Pappenheim-stained · bone marrow aspirate smear:
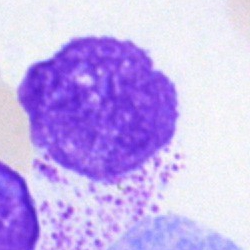

Morphology consistent with an artefact.